Bone marrow aspirate smear. Single-cell crop
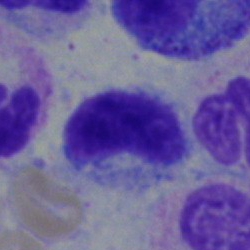
Showing a metamyelocyte.